Bone marrow aspirate smear: 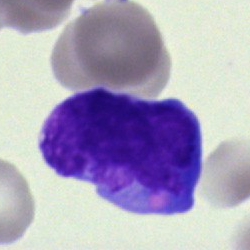The cell type is blast cell.